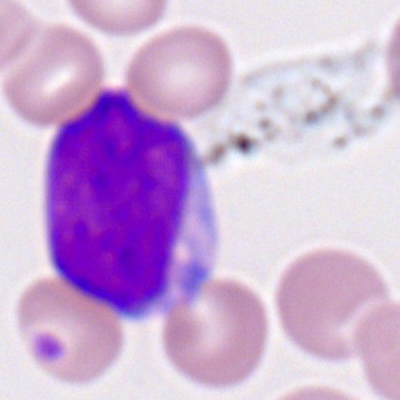Cell at the center identified as a myeloid blast.